Bone marrow smear:
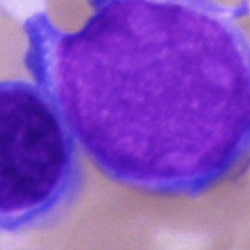

Showing a blast cell.